Brightfield microscopy, 40× oil immersion; bone marrow smear; May-Grünwald-Giemsa/Pappenheim stain — 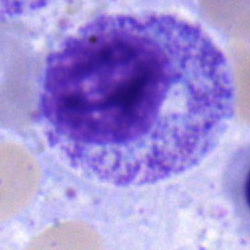 This is a myelocyte.